Pappenheim-stained · bone marrow smear:
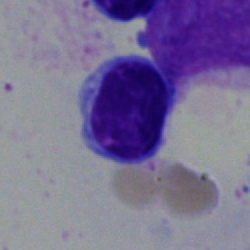

Cell at the center identified as a lymphocyte.